40× objective, oil immersion · bone marrow smear: 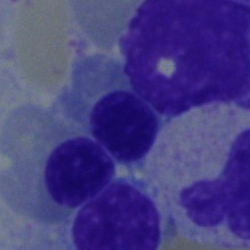
Q: Which cell type is shown here?
A: A nucleated red blood cell.